Bone marrow aspirate smear: 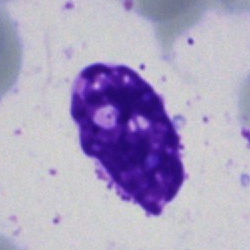

Showing an artifact.